Bone marrow smear · 40× objective, oil immersion.
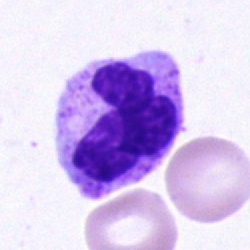

Morphology consistent with a polymorphonuclear neutrophil.